Bone marrow aspirate smear · field centered on one cell · 40× oil immersion:
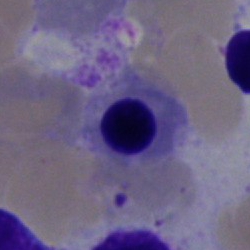

Q: What cell is this?
A: Nucleated red blood cell.